Cropped around one cell. May-Grünwald-Giemsa/Pappenheim stain. Bone marrow aspirate smear — 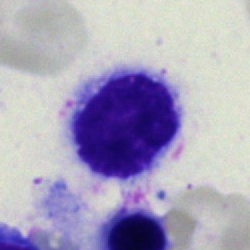 Cell type — lymphocyte.